Bone marrow aspirate smear.
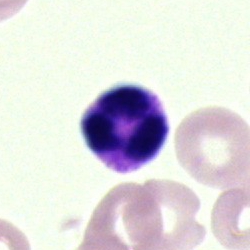 Q: Identify the cell.
A: It is a polymorphonuclear neutrophil.